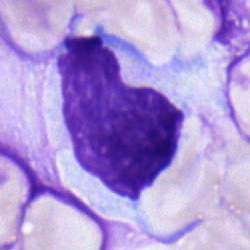
Morphology consistent with a monocyte.